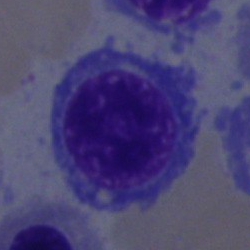Bone marrow smear showing a nucleated red blood cell.